MGG-stained · bone marrow smear
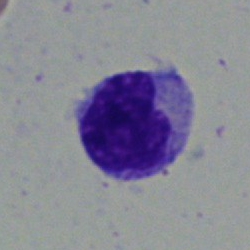 {"cell_type": "lymphocyte"}